Bone marrow smear:
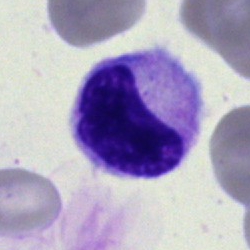

Q: What is the morphological classification of this cell?
A: A metamyelocyte.